Bone marrow smear:
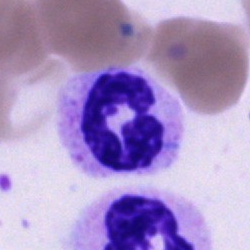 Q: What is shown here?
A: A segmented neutrophil.